May-Grünwald-Giemsa/Pappenheim stain. Bone marrow smear:
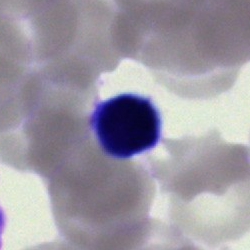 Specimen: bone marrow smear.
Classification: lymphocyte.
Lineage: lymphoid.